Field centered on one cell; bone marrow aspirate smear: 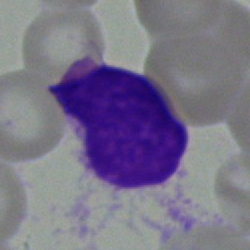 Cell at the center identified as an artefact.